Bone marrow aspirate smear
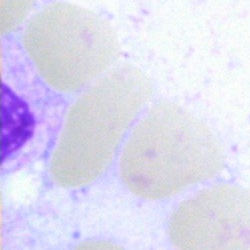Artefact.